Image size 250×250. Bone marrow aspirate smear.
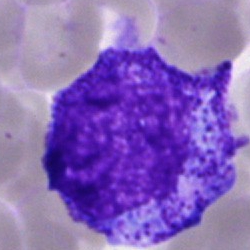 The cell shown is a promyelocyte.